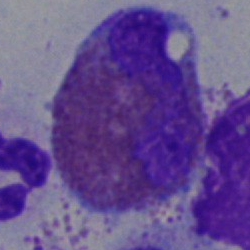Q: What is shown here?
A: An eosinophilic granulocyte.